Brightfield, 40× oil-immersion objective · bone marrow smear — 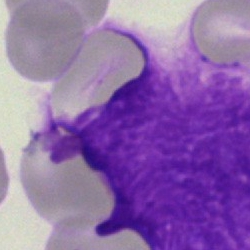

The cell is artefact.